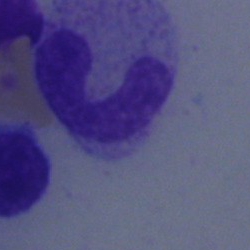

Morphology consistent with a band-form neutrophil.